Pappenheim-stained. 40× objective, oil immersion. Bone marrow smear: 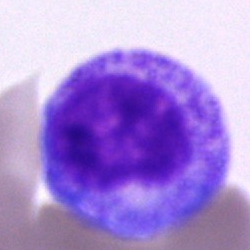

A progranulocyte.